Brightfield, 40× oil-immersion objective; bone marrow smear:
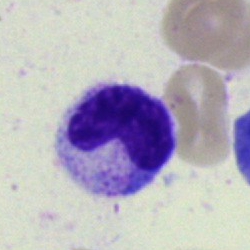Specimen: bone marrow aspirate smear.
Cell: stab cell.